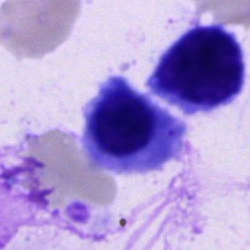

A normoblast on a bone marrow smear.